Peripheral blood smear; Romanowsky stain.
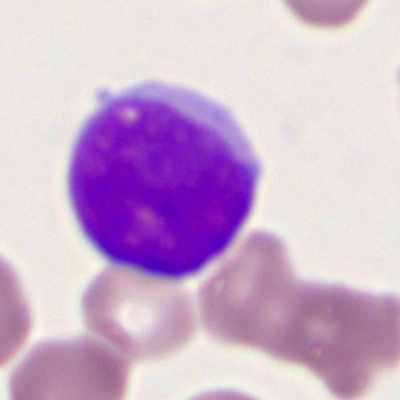
Impression → myeloid blast.